40× oil immersion; bone marrow aspirate smear; single-cell crop: 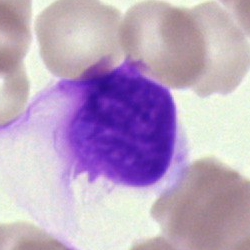
Specimen: bone marrow smear.
Cell type: artifact.